Bone marrow aspirate smear. 40× oil immersion
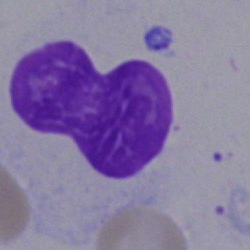
Artifact.